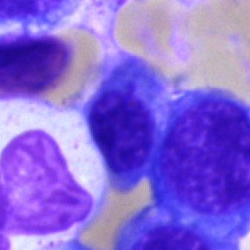
Q: What is shown here?
A: Erythroblast.